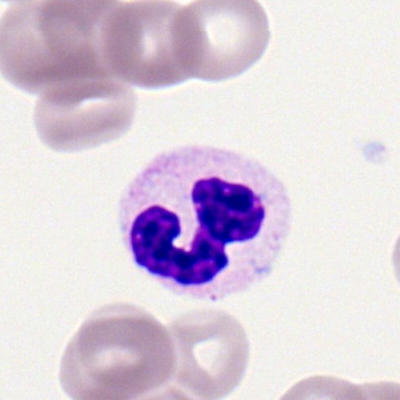

Specimen: peripheral blood smear.
Morphological class: segmented neutrophil.